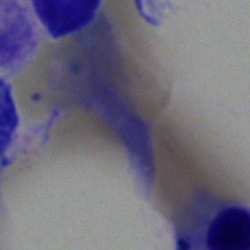Cell — artefact.